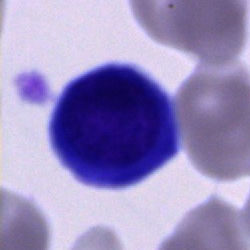{"cell_type": "unidentifiable cell"}